Bone marrow smear: 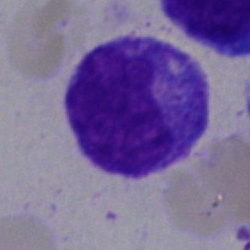
Progranulocyte.